250×250 · bone marrow aspirate smear:
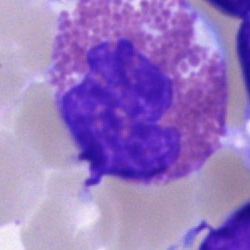 Showing an eosinophil.